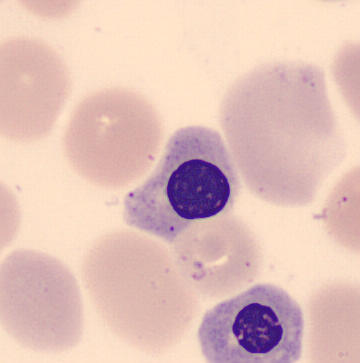 This is a nucleated red cell.

Preparation: Peripheral blood film.